MGG-stained; brightfield microscopy, 40× oil immersion; bone marrow aspirate smear: 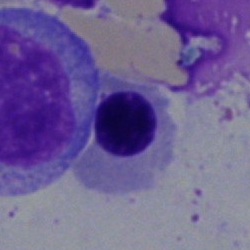

Cell type = nucleated red cell.